Bone marrow smear.
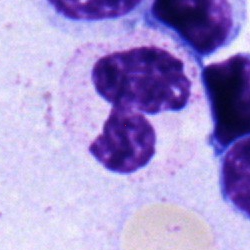 Cell at the center identified as a segmented neutrophil.